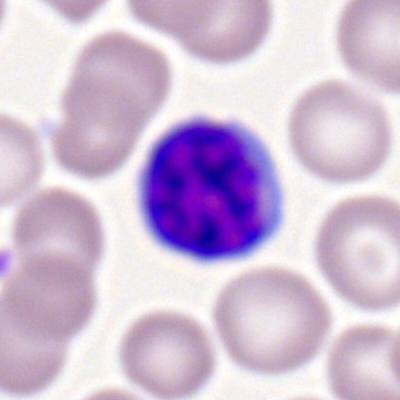Showing a typical lymphocyte.